Bone marrow aspirate smear · Pappenheim-stained
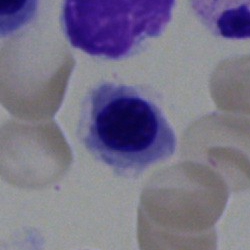
Q: What is the morphological classification of this cell?
A: An erythroblast.